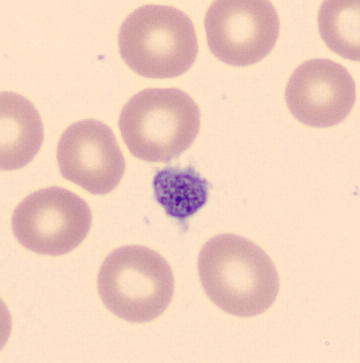
Identified as a platelet (thrombocyte).

Peripheral blood film.